Bone marrow aspirate smear — 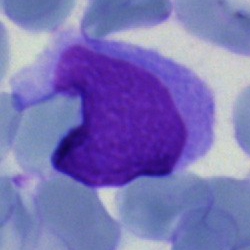
A blast cell.